Bone marrow aspirate smear — 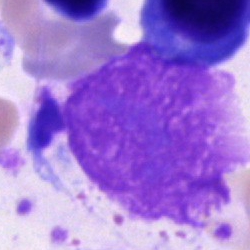

Morphology consistent with an artefact.